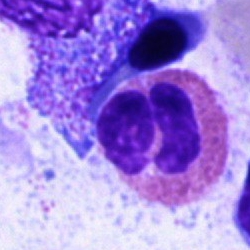Q: Which cell type is shown here?
A: This is an eosinophil.